Field centered on one cell; Romanowsky-type stain; peripheral blood smear
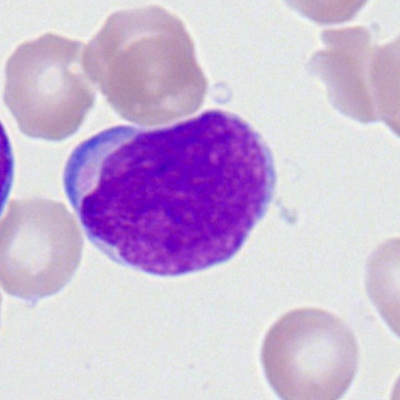
Morphological class = myeloblast.